Bone marrow aspirate smear. 40× objective, oil immersion: 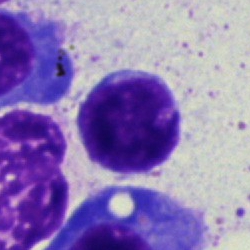
Specimen: bone marrow aspirate smear.
Classification: lymphocyte.
Lineage: lymphoid.